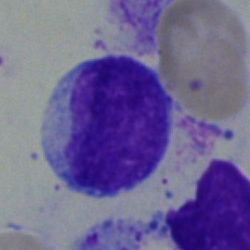Single-cell crop from a bone marrow smear: blast.